Bone marrow smear:
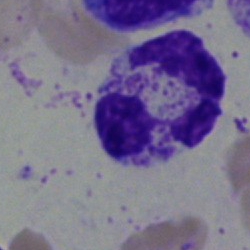

Morphology consistent with a neutrophil (segmented).